40× objective, oil immersion · bone marrow smear: 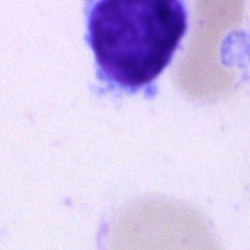
Morphology consistent with a lymphocyte.